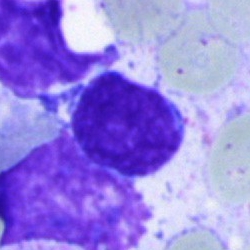
Bone marrow aspirate smear, cell at the center — lymphocyte.